Romanowsky stain. Peripheral blood film.
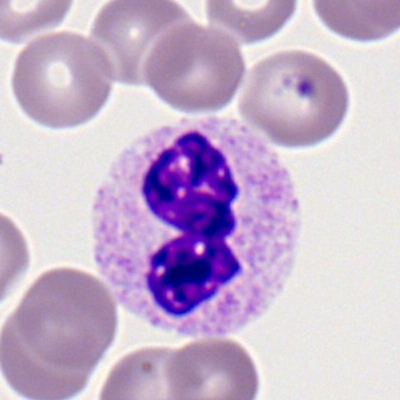
Segmented neutrophil.